Peripheral blood film. Cell of interest centered in the field:
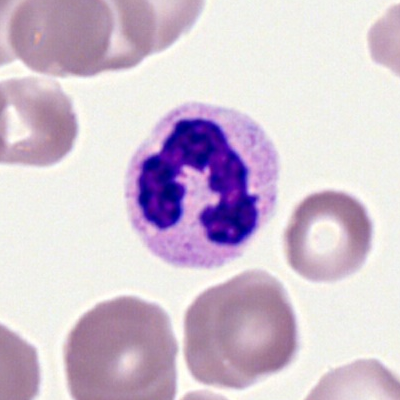

Polymorphonuclear neutrophil.